Field centered on one cell. Bone marrow aspirate smear
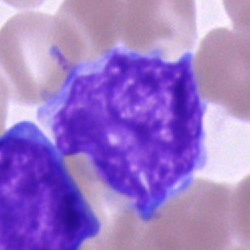Classification: blast.